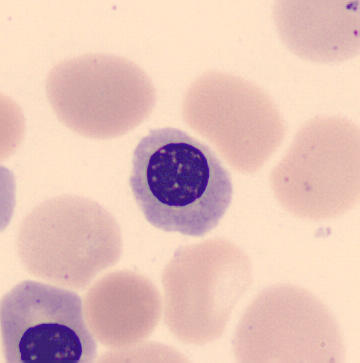Acquisition: Peripheral blood film. Morphological class — nucleated red cell.